Bone marrow smear; 250×250 px:
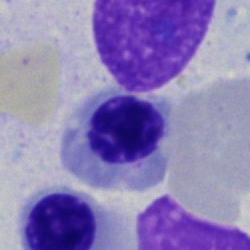

Showing a nucleated red blood cell.